May-Grünwald-Giemsa stain. Bone marrow smear.
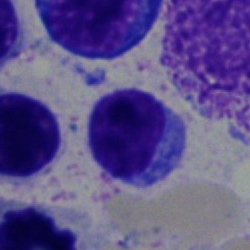

Q: Identify the cell.
A: It is a lymphocyte.